Cropped around one cell · 100× objective, oil immersion · peripheral blood film: 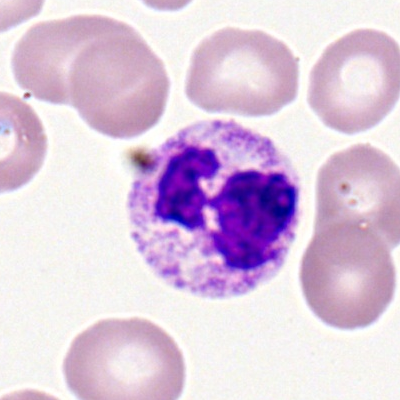 Polymorphonuclear neutrophil.